Brightfield, 40× oil-immersion objective. Bone marrow aspirate smear:
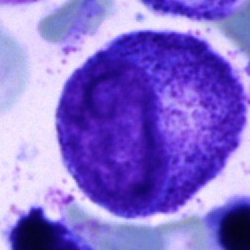

Showing a myelocyte.